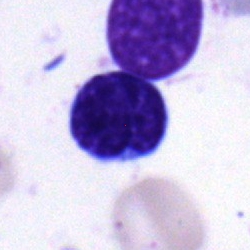
Specimen: bone marrow aspirate smear.
Morphological class: lymphocyte.
Lineage: lymphoid.